Bone marrow smear
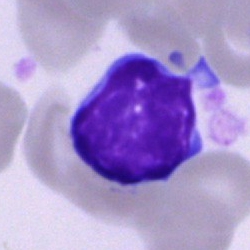Morphology consistent with a lymphocyte.